Bone marrow smear. 40× oil immersion: 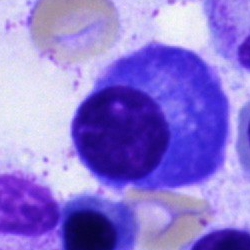Cell type = plasma cell.